Bone marrow aspirate smear:
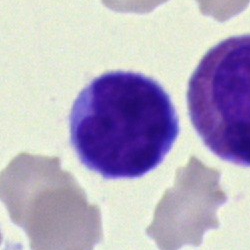The cell shown is a monocyte.